40× oil immersion · May-Grünwald-Giemsa/Pappenheim stain · bone marrow aspirate smear:
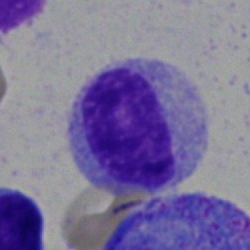

Cell at the center identified as a lymphocyte.